Bone marrow smear.
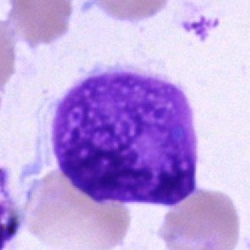This is an artifact.